40× objective, oil immersion; bone marrow smear — 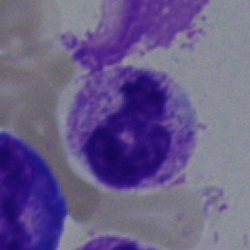 Impression → polymorphonuclear neutrophil.